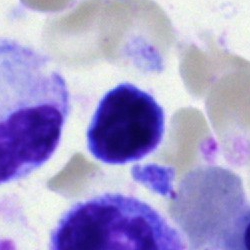Classification: lymphocyte.